Bone marrow aspirate smear: 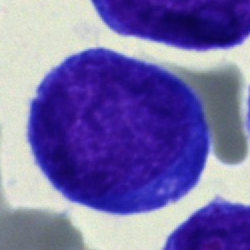Specimen: bone marrow aspirate smear.
Morphological class: blast.